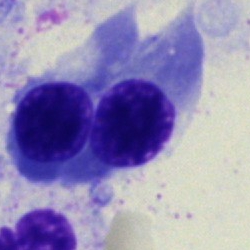
Cell = normoblast.